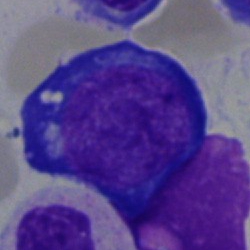
Impression — pronormoblast.